Bone marrow aspirate smear. Pappenheim-stained: 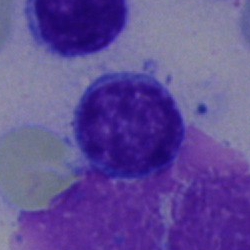

Q: What is the morphological classification of this cell?
A: It is a lymphocyte.